Bone marrow smear: 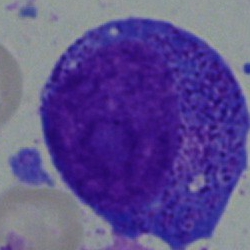The cell type is promyelocyte.